Bone marrow aspirate smear. Brightfield, 40× oil-immersion objective — 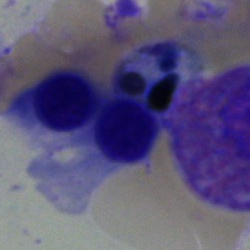Showing a nucleated red cell.